Bone marrow aspirate smear · 40× objective, oil immersion · May-Grünwald-Giemsa/Pappenheim stain: 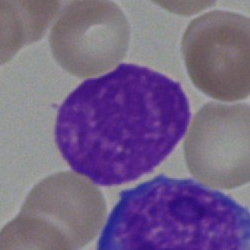 Impression — artefact.